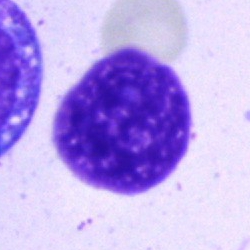Cell at the center identified as an artefact.